Bone marrow smear
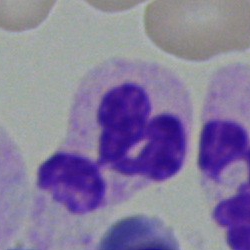
Specimen: bone marrow smear.
Classification: polymorphonuclear neutrophil.